Bone marrow smear:
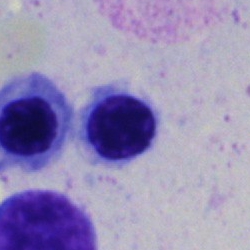 Q: What type of cell is this?
A: A normoblast.